Bone marrow aspirate smear: 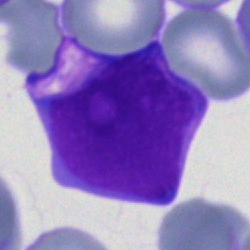
This is a blast cell.